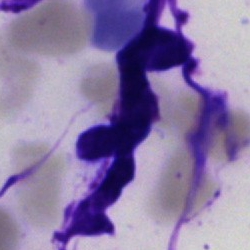
Q: What is shown here?
A: It is an artifact.